Brightfield microscopy, 40× oil immersion; field centered on one cell; bone marrow aspirate smear: 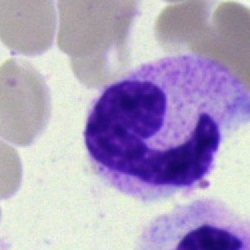

The classification is neutrophil (segmented).